Bone marrow smear · cropped around one cell: 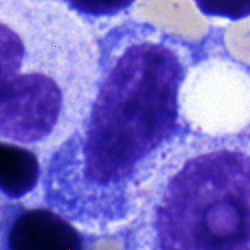
Cell at the center identified as a promyelocyte.